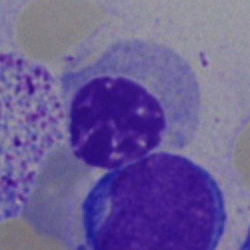Showing a normoblast.